Bone marrow aspirate smear.
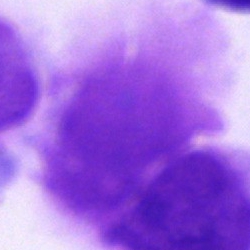 {"cell_type": "artefact"}